Bone marrow smear; 250×250 px: 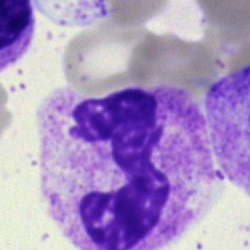This is a segmented neutrophil.